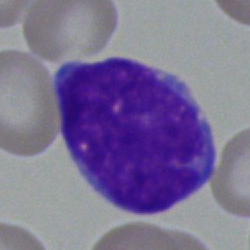A blast on a bone marrow smear.